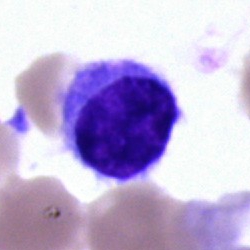

Q: What is the morphological classification of this cell?
A: A hairy cell.